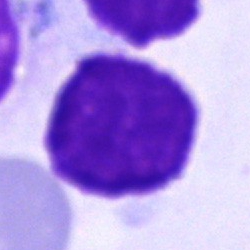

An artifact on a bone marrow smear.